40× oil immersion. Bone marrow smear. 250×250
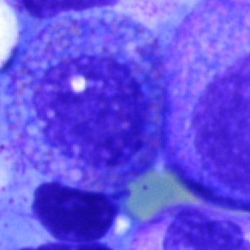

Morphology consistent with a promyelocyte.